Bone marrow aspirate smear — 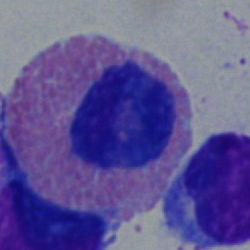Cell type = eosinophilic granulocyte.